Bone marrow smear. Image size 250×250: 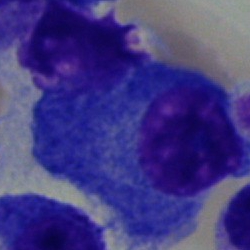 Morphology consistent with a plasma cell.